Brightfield microscopy, 40× oil immersion; bone marrow aspirate smear:
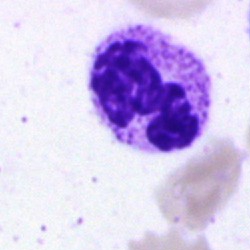
Cell = neutrophil (segmented).